Bone marrow smear.
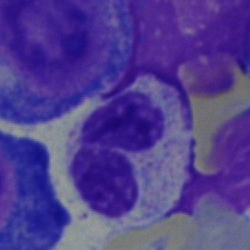

Cell: polymorphonuclear neutrophil.